Pappenheim-stained · bone marrow aspirate smear: 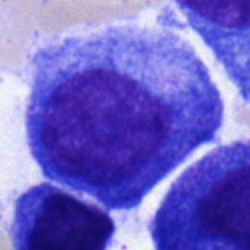

The cell is promyelocyte.